Bone marrow smear
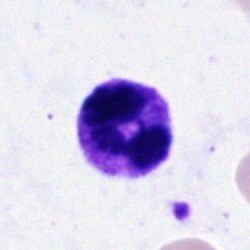The cell shown is a neutrophil (segmented).